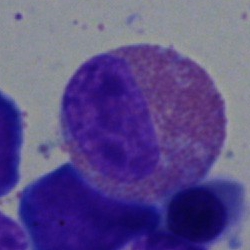

Showing an eosinophil.